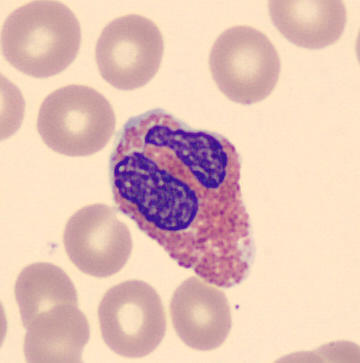

Classification: eosinophilic granulocyte.